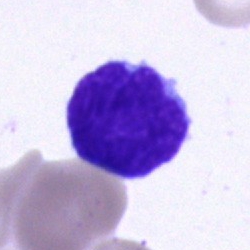
Cell at the center identified as a lymphocyte.